MGG-stained · bone marrow aspirate smear.
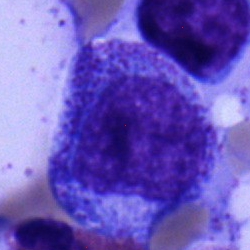

Impression — progranulocyte.